Bone marrow smear — 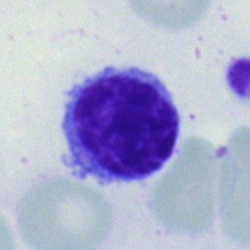Cell at the center identified as a lymphocyte.